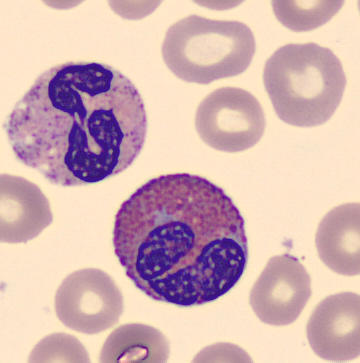 Peripheral blood film; May-Grünwald-Giemsa-stained.

Cell at the center identified as an eosinophilic granulocyte.